Bone marrow aspirate smear — 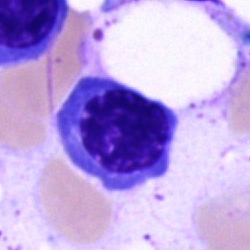Cell = nucleated red cell.